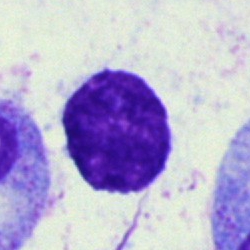The cell type is artifact.